Bone marrow aspirate smear · cell of interest centered in the field:
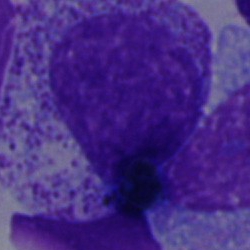
Cell at the center identified as a myelocyte.